Bone marrow smear; May-Grünwald-Giemsa stain; image size 250×250 — 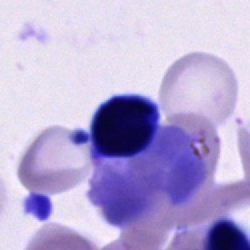
Showing an unidentifiable cell.